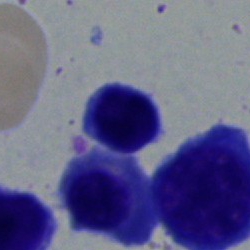
Impression → lymphocyte.